Field centered on one cell; bone marrow aspirate smear
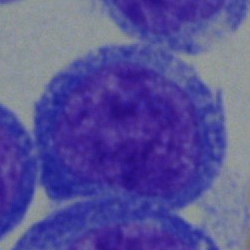
Cell = blast cell.